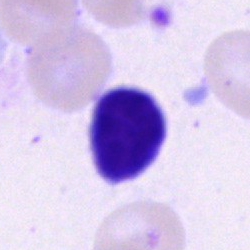

Q: What cell is this?
A: It is a lymphocyte.